MGG-stained; 40× oil immersion; bone marrow aspirate smear:
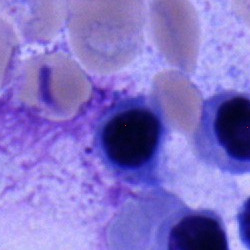

This is a nucleated red cell.